Bone marrow smear:
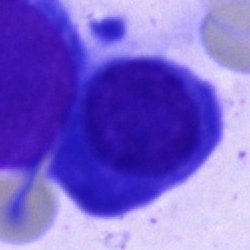

Cell at the center identified as a plasmacyte.